Image size 400×400 · peripheral blood smear — 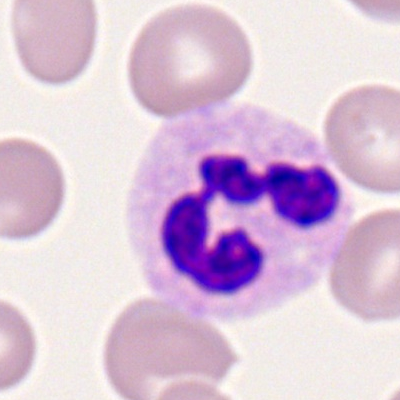

Morphology consistent with a polymorphonuclear neutrophil.